Field centered on one cell · MGG stain · peripheral blood smear
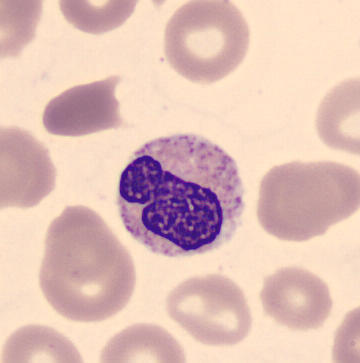
Morphology consistent with a neutrophil (band).